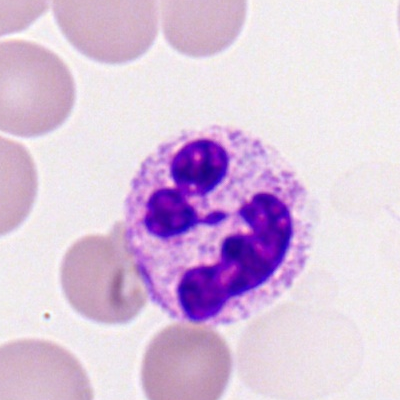Peripheral blood film, cell at the center — neutrophil (segmented).